Peripheral blood smear · field centered on one cell · 400×400
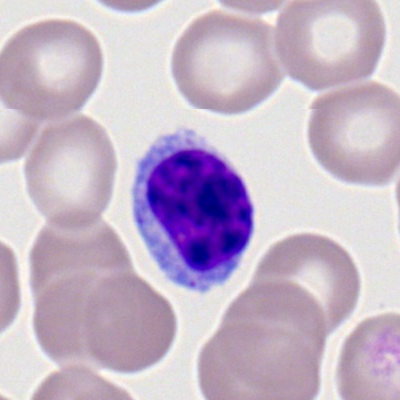 Morphology → lymphocyte.